Bone marrow smear:
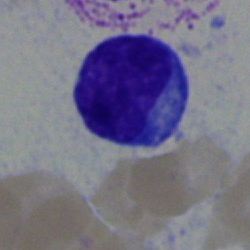

Classification = lymphocyte.